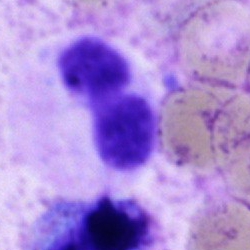 Impression — segmented neutrophil.